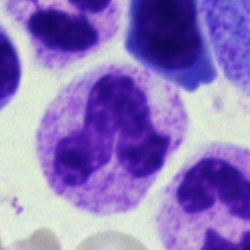

Cell — polymorphonuclear neutrophil.